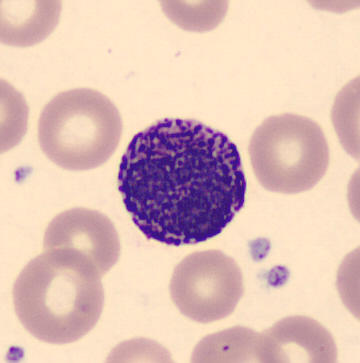Classification = basophilic granulocyte.